Bone marrow smear:
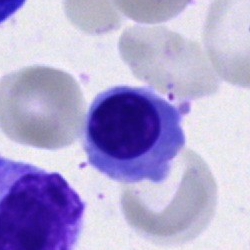Cell at the center identified as an erythroblast.